Romanowsky-stained · peripheral blood film · 100× objective, oil immersion — 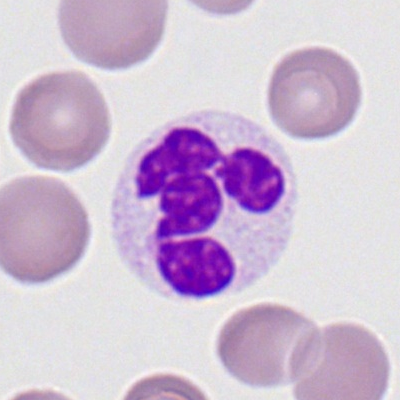
Morphological class — polymorphonuclear neutrophil.